Bone marrow smear:
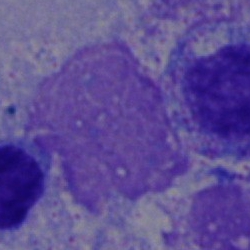

Classification: artefact.